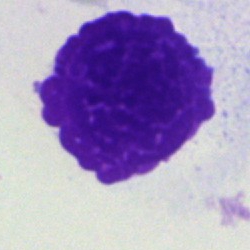Cell: artifact.